Bone marrow aspirate smear · brightfield, 40× oil-immersion objective — 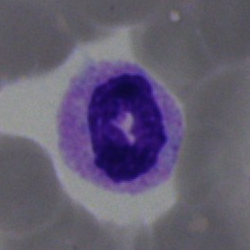 A segmented neutrophil.